Bone marrow aspirate smear; May-Grünwald-Giemsa stain — 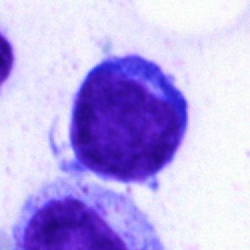
Morphological class: lymphocyte.